Bone marrow smear. 40× oil immersion.
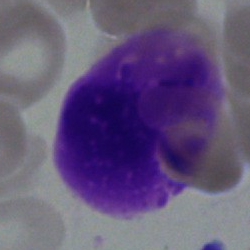

An artefact.